Bone marrow aspirate smear; cell of interest centered in the field; May-Grünwald-Giemsa/Pappenheim stain.
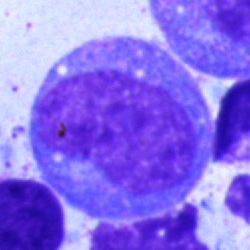
Classification = progranulocyte.